Bone marrow aspirate smear.
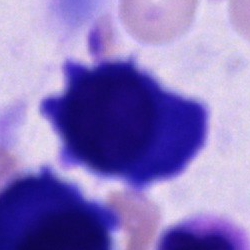Unidentifiable cell.